Peripheral blood film.
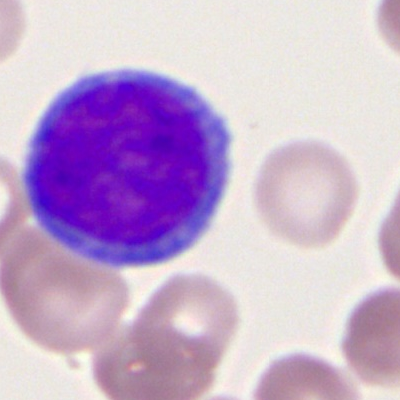 Cell type = myeloblast.